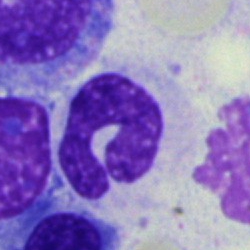
Morphology → band neutrophil.